Bone marrow aspirate smear.
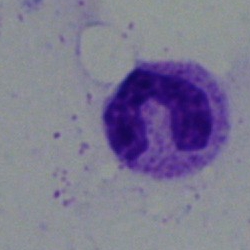

{"cell_type": "stab cell"}